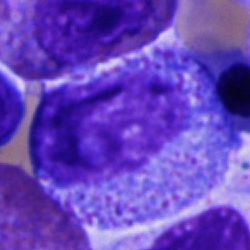Q: What type of cell is this?
A: A promyelocyte.